Bone marrow aspirate smear:
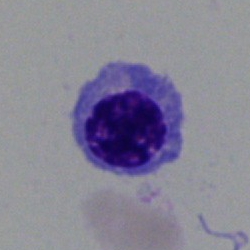 Specimen: bone marrow aspirate smear.
Cell type: nucleated red blood cell.
Lineage: erythroid.